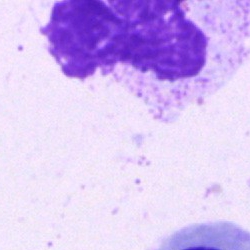

Cell at the center identified as an artefact.